Peripheral blood smear. Romanowsky-type stain.
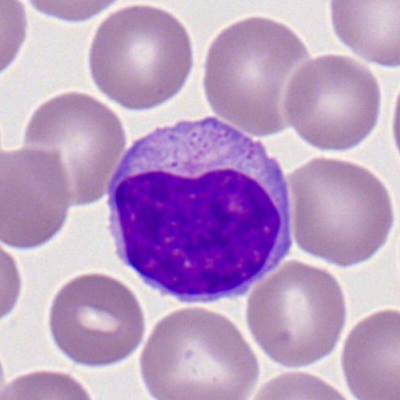

{"cell_type": "lymphocyte"}